May-Grünwald-Giemsa/Pappenheim stain; bone marrow aspirate smear
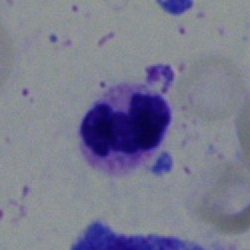
Cell = polymorphonuclear neutrophil.